Bone marrow smear: 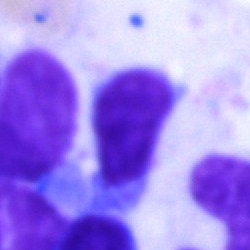 Morphological class — lymphocyte.